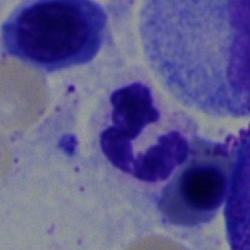 Cell: polymorphonuclear neutrophil.